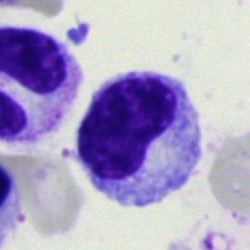 Q: What cell is this?
A: It is a metamyelocyte.